40× oil immersion. Bone marrow smear
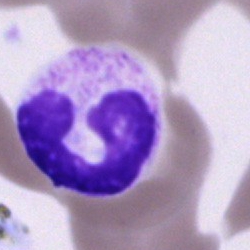

Cell type: stab cell.